Bone marrow smear: 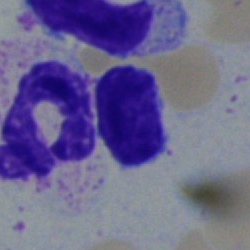 Impression — neutrophil (band).